Bone marrow smear.
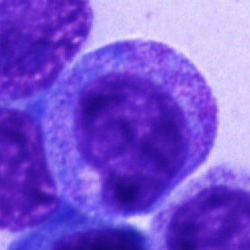Q: What is the morphological classification of this cell?
A: This is a promyelocyte.